Peripheral blood smear
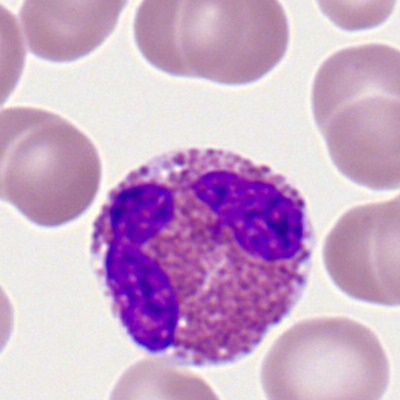
This is an eosinophil.